Bone marrow smear · May-Grünwald-Giemsa stain
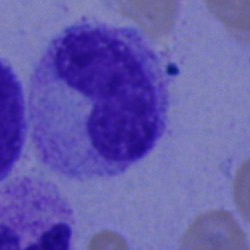
Morphological class = band-form neutrophil.